Bone marrow smear.
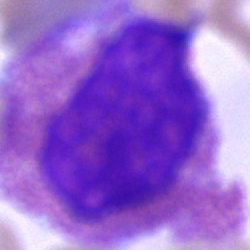Specimen: bone marrow aspirate smear.
Classification: eosinophilic granulocyte.